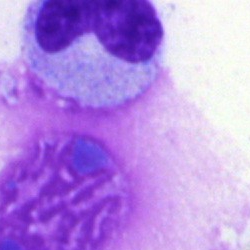Q: What is shown here?
A: Artifact.